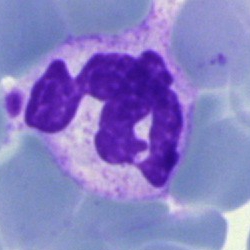

Morphology consistent with a segmented neutrophil.